250 by 250 pixels · bone marrow smear · field centered on one cell
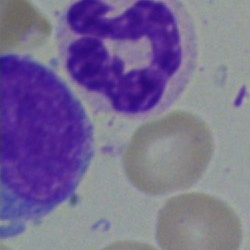
Cell — segmented neutrophil.